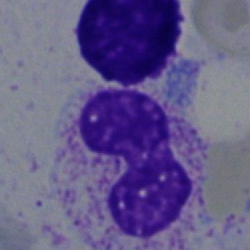
Morphology → band-form neutrophil.